250×250 px. Bone marrow aspirate smear:
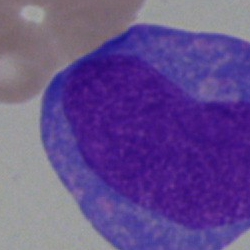
Impression — blast.